Bone marrow smear — 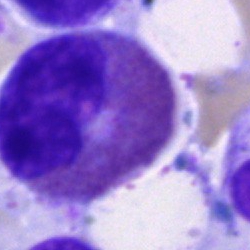
Morphology consistent with an eosinophilic granulocyte.